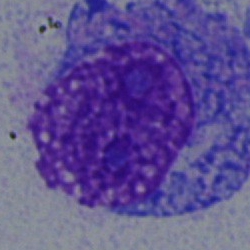

Q: Which cell type is shown here?
A: It is a blast cell.